Brightfield microscopy, 40× oil immersion. Bone marrow smear: 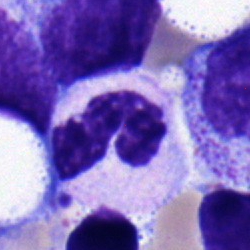
Showing a neutrophil (segmented).